Peripheral blood smear · 400×400 px · 100× oil immersion, 14.14 px/µm — 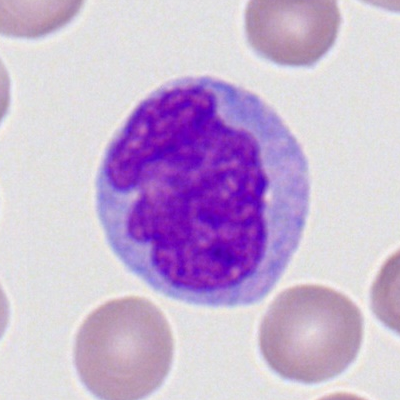

Morphology consistent with a monocyte.